Bone marrow aspirate smear · image size 250×250
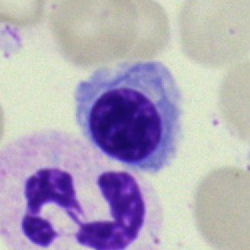
The cell shown is an erythroblast.